Field centered on one cell; bone marrow smear; May-Grünwald-Giemsa/Pappenheim stain
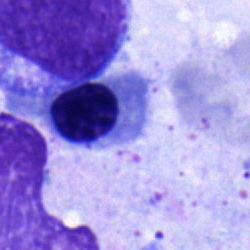
Specimen: bone marrow smear.
Cell: normoblast.